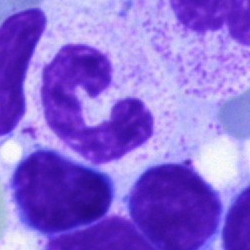
Q: What type of cell is this?
A: This is a neutrophil (segmented).